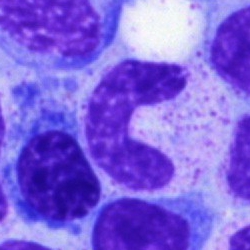 {"cell_type": "stab cell", "lineage": "myeloid"}